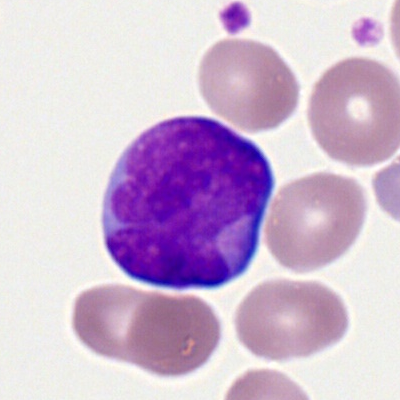
Cell — myeloblast.